May-Grünwald-Giemsa stain; bone marrow aspirate smear.
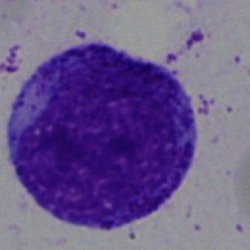 Q: Which cell type is shown here?
A: A promyelocyte.